May-Grünwald-Giemsa stain. Bone marrow smear
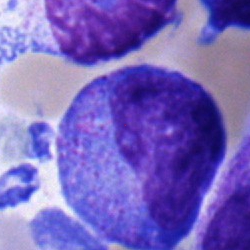A promyelocyte.